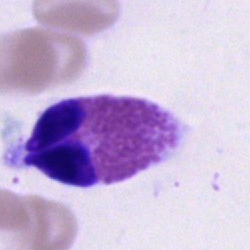

Specimen: bone marrow smear.
Cell type: eosinophilic granulocyte.
Lineage: myeloid.